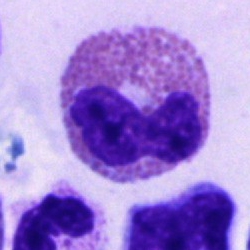 Morphological class = eosinophilic granulocyte.